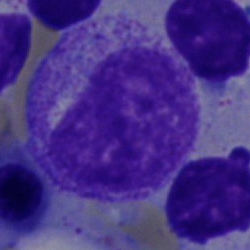

Impression — myelocyte.